Bone marrow aspirate smear:
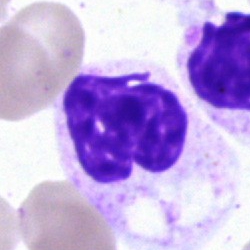 Morphological class = artefact.